Bone marrow aspirate smear.
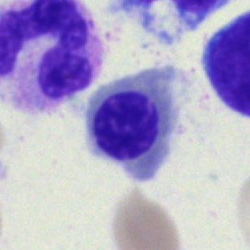 Morphological class = nucleated red cell.